Bone marrow smear: 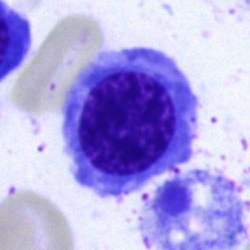 Specimen: bone marrow aspirate smear.
Classification: nucleated red blood cell.
Lineage: erythroid.